400 by 400 pixels; peripheral blood film:
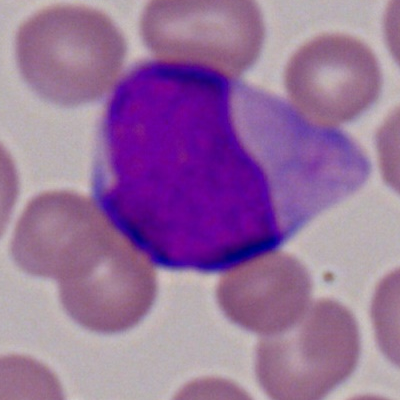
Morphology consistent with a myeloblast.